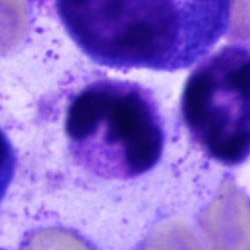{"cell_type": "polymorphonuclear neutrophil"}